40× objective, oil immersion · bone marrow smear: 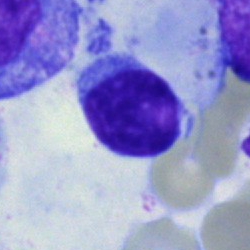Morphological class: artefact.